Peripheral blood smear
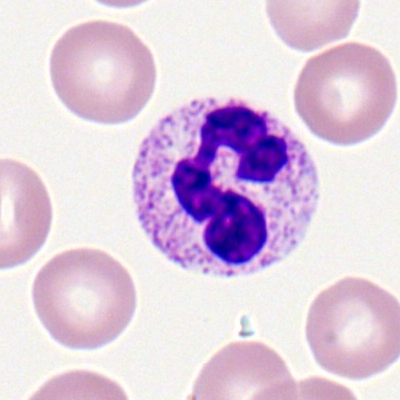 Segmented neutrophil.